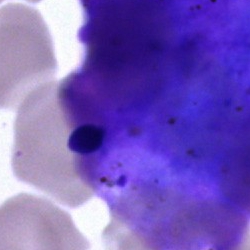{"cell_type": "artefact"}